40× oil immersion · 250×250 · bone marrow aspirate smear:
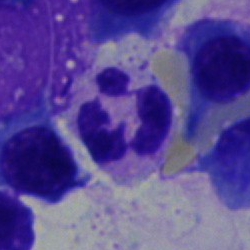
Showing a neutrophil (segmented).